250 by 250 pixels · bone marrow smear: 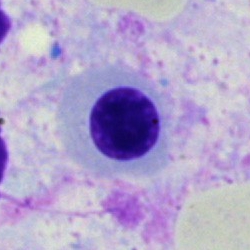Morphology consistent with an erythroblast.